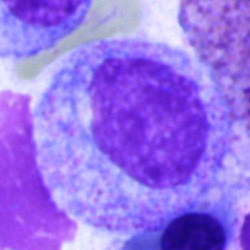

Bone marrow aspirate smear, cell at the center — promyelocyte.